Pappenheim-stained. Bone marrow smear. Brightfield, 40× oil-immersion objective: 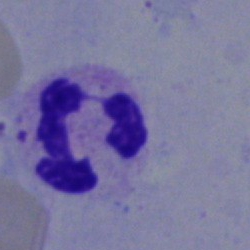The cell is neutrophil (segmented).